Peripheral blood film; May Grünwald-Giemsa stain
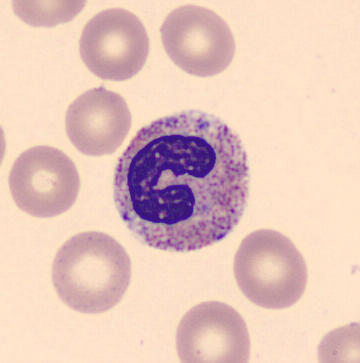

Impression → stab cell.